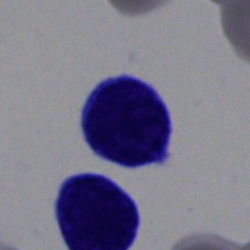

A lymphocyte.